Bone marrow aspirate smear
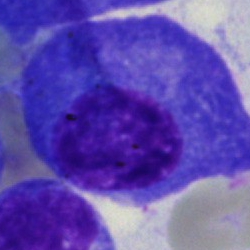

Q: What cell is this?
A: Plasma cell.